Peripheral blood film; 100× oil immersion
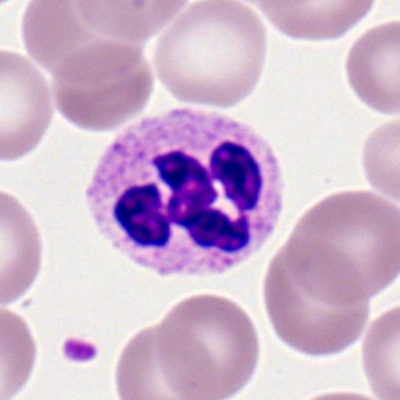Classification — neutrophil (segmented).